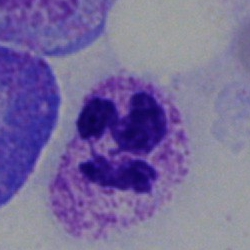
Specimen: bone marrow aspirate smear.
Cell type: polymorphonuclear neutrophil.
Lineage: myeloid.